Bone marrow smear: 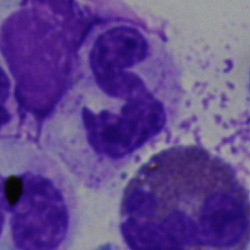
Impression — neutrophil (segmented).